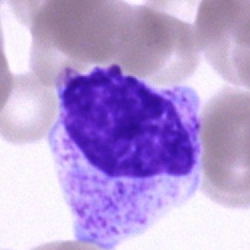Classification: unidentifiable cell.